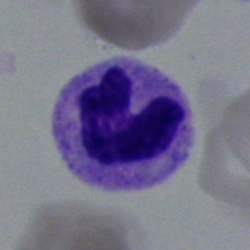
{"cell_type": "polymorphonuclear neutrophil", "lineage": "myeloid"}